Bone marrow aspirate smear — 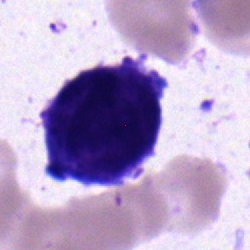
Cell = blast.